Bone marrow aspirate smear
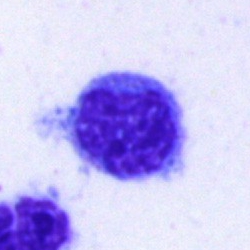 Cell = lymphocyte.